MGG-stained. Bone marrow aspirate smear.
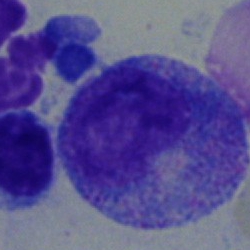Impression → promyelocyte.